Bone marrow smear; cropped around one cell:
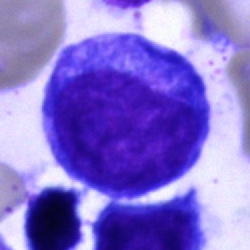

A progranulocyte.